Bone marrow smear — 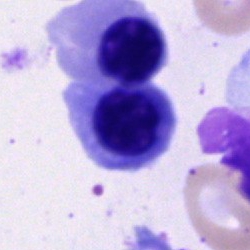 This is a nucleated red blood cell.